Bone marrow smear — 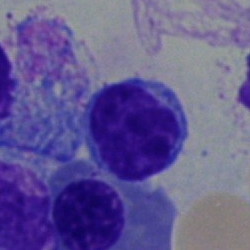
Cell: lymphocyte.